Bone marrow aspirate smear: 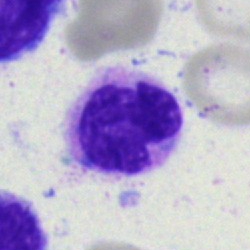 Specimen: bone marrow smear.
Classification: segmented neutrophil.
Lineage: myeloid.